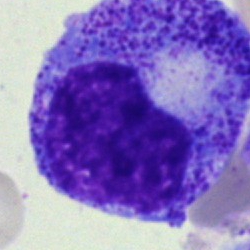
Cell type — progranulocyte.